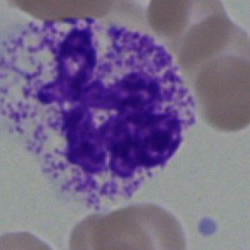

Specimen: bone marrow aspirate smear.
Morphological class: polymorphonuclear neutrophil.